Bone marrow aspirate smear · 250×250: 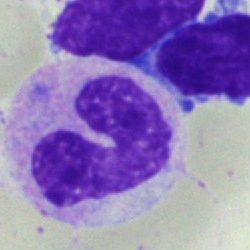
{"cell_type": "stab cell"}